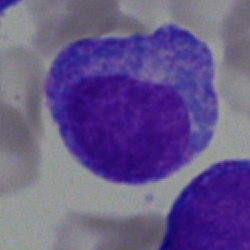
The classification is blast.